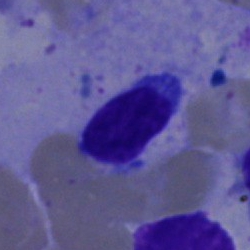

Q: What is the morphological classification of this cell?
A: Lymphocyte.